Bone marrow aspirate smear.
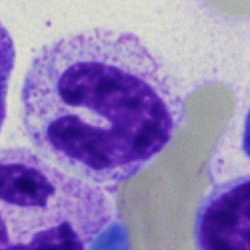
Specimen: bone marrow smear.
Cell: band-form neutrophil.
Lineage: myeloid.